Bone marrow aspirate smear · brightfield, 40× oil-immersion objective:
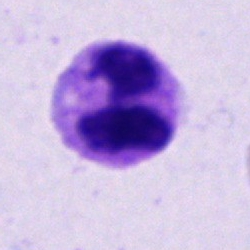

The cell type is neutrophil (segmented).